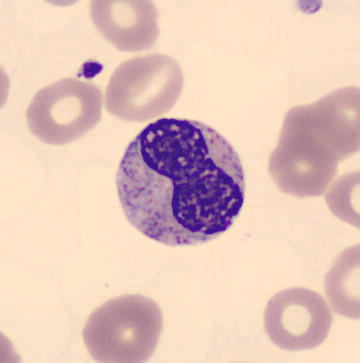

Image: Peripheral blood film.
Morphology → metamyelocyte.